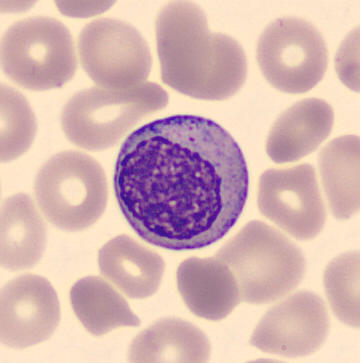 Morphology → myelocyte.